250×250 · bone marrow aspirate smear · Pappenheim-stained — 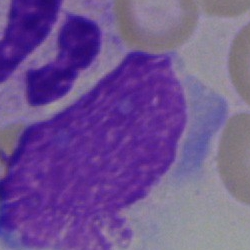Artefact.